Bone marrow smear. 40× objective, oil immersion. May-Grünwald-Giemsa/Pappenheim stain — 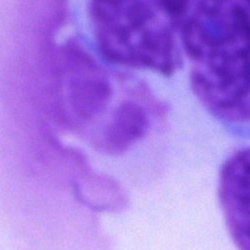Impression → artefact.